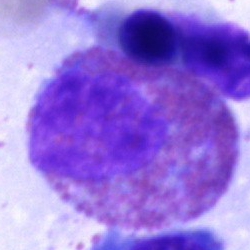
Specimen: bone marrow aspirate smear.
Classification: eosinophil.
Lineage: myeloid.